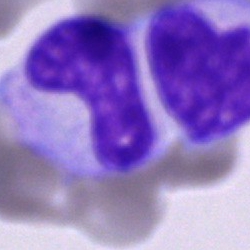
This is a stab cell.